Bone marrow smear: 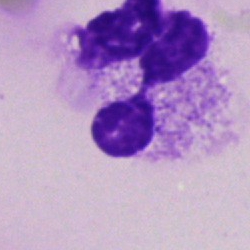 Specimen: bone marrow smear.
Classification: segmented neutrophil.
Lineage: myeloid.